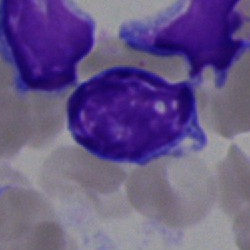Bone marrow smear showing a lymphocyte.